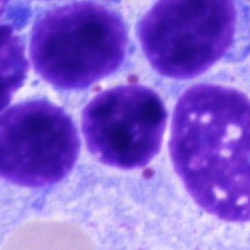

Classification: lymphocyte.